Brightfield, 40× oil-immersion objective. Bone marrow aspirate smear: 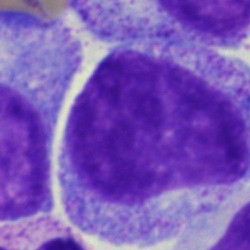
{"cell_type": "progranulocyte"}